Bone marrow smear — 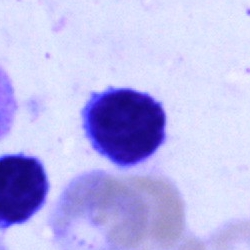

Q: Identify the cell.
A: Lymphocyte.